Bone marrow smear.
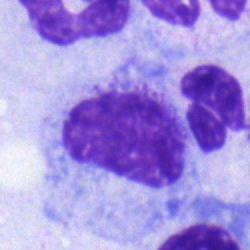Q: What cell is this?
A: Metamyelocyte.